Bone marrow smear · brightfield, 40× oil-immersion objective — 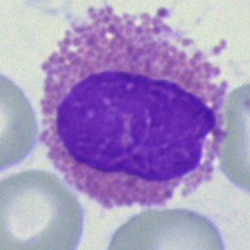 Specimen: bone marrow smear.
Cell type: eosinophil.
Lineage: myeloid.